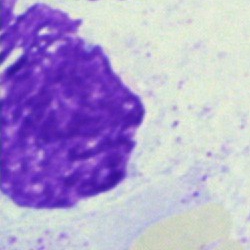 Cell type — artefact.